Bone marrow aspirate smear — 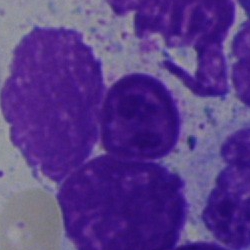 Impression → artefact.